May-Grünwald-Giemsa stain; single-cell crop; bone marrow smear:
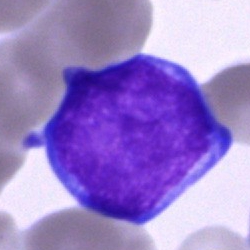
Blast cell.